Bone marrow aspirate smear · Pappenheim-stained · 250 by 250 pixels: 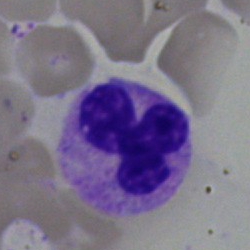

Classification — polymorphonuclear neutrophil.